Pappenheim-stained; bone marrow aspirate smear:
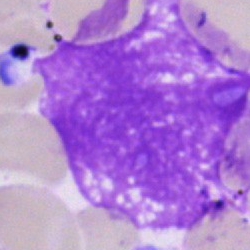Artifact.